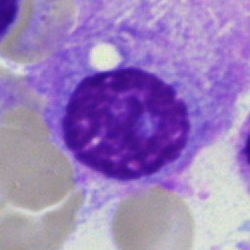 Morphology — plasmacyte.